Peripheral blood smear.
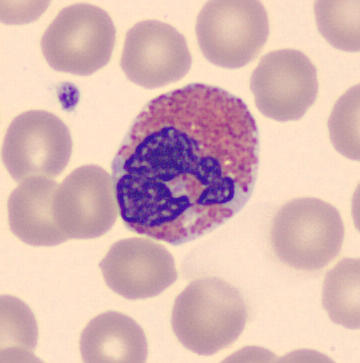
Impression → eosinophil.